Single-cell crop · bone marrow smear.
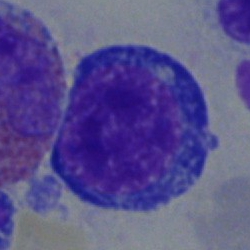 Morphology → pronormoblast.